MGG-stained · bone marrow smear — 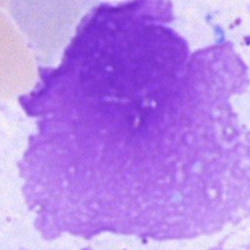

Morphology → artefact.